Bone marrow aspirate smear — 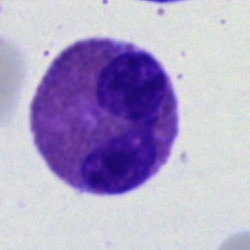An eosinophil.